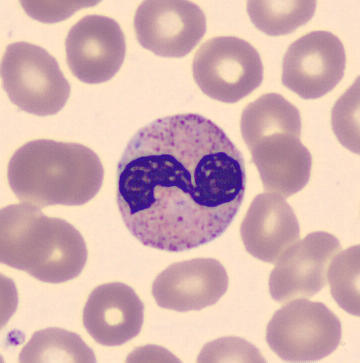The classification is neutrophil (segmented).
Cropped around one cell. Imaged on a CellaVision DM96 analyser. Peripheral blood smear.